Bone marrow aspirate smear — 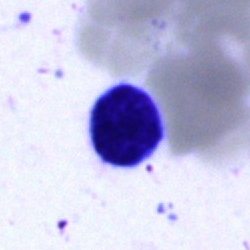Cell at the center identified as a lymphocyte.